Peripheral blood film.
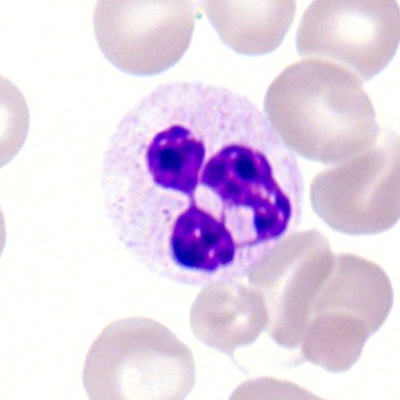

Classification: segmented neutrophil.